Bone marrow smear: 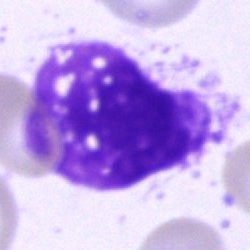An artefact.